Peripheral blood film; 400 by 400 pixels
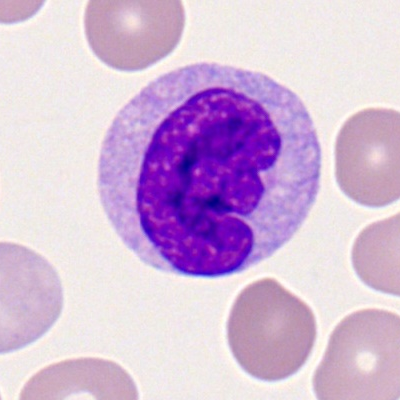
Impression — monocyte.